Bone marrow aspirate smear · brightfield microscopy, 40× oil immersion.
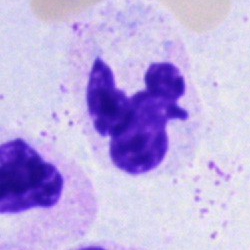 The cell shown is a neutrophil (segmented).